Bone marrow smear
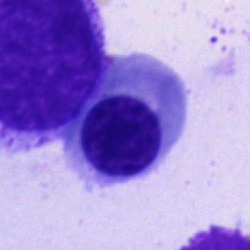Nucleated red blood cell.